Bone marrow aspirate smear.
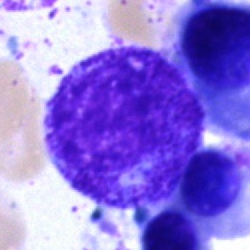 {"cell_type": "progranulocyte"}